Bone marrow smear — 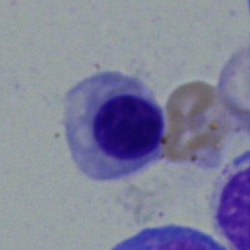
Morphological class — nucleated red cell.